Single-cell crop. Image size 250×250. Bone marrow aspirate smear:
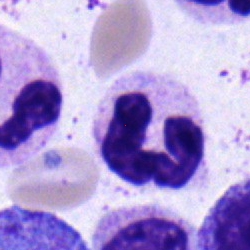

Cell at the center identified as a polymorphonuclear neutrophil.